Bone marrow aspirate smear
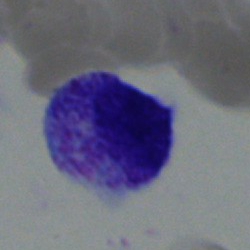
Morphology — metamyelocyte.